Bone marrow aspirate smear; 250×250:
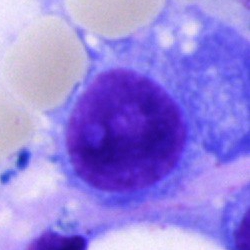
The cell shown is a plasmacyte.